Bone marrow smear — 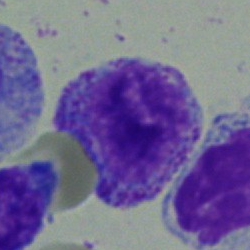
{"cell_type": "myelocyte", "lineage": "myeloid"}